Bone marrow aspirate smear. Field centered on one cell. MGG-stained — 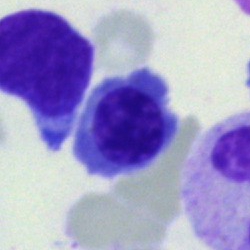

Morphology → erythroblast.